Bone marrow aspirate smear:
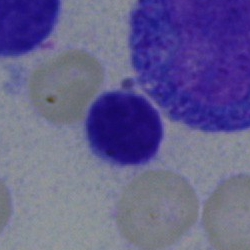

Morphological class = lymphocyte.